Peripheral blood smear: 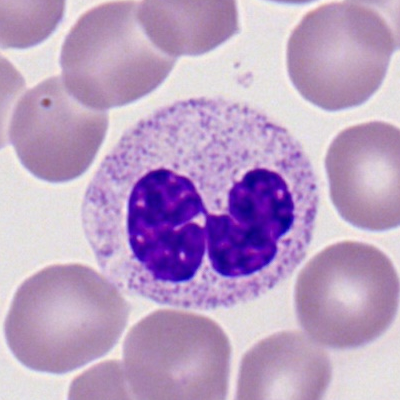
{"cell_type": "segmented neutrophil", "lineage": "myeloid"}